Bone marrow smear; cell of interest centered in the field; Pappenheim-stained — 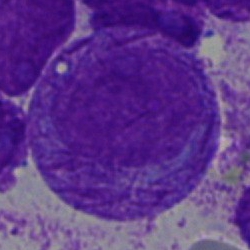

Specimen: bone marrow aspirate smear.
Cell: cell with bundled Auer rods.